Bone marrow smear — 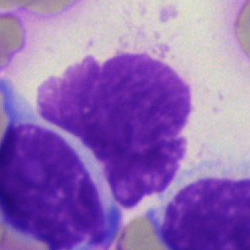 Specimen: bone marrow aspirate smear.
Cell type: artifact.